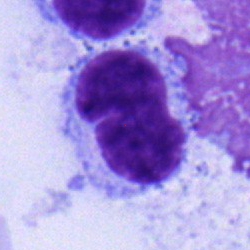
Q: What cell is this?
A: It is a lymphocyte.